Bone marrow aspirate smear: 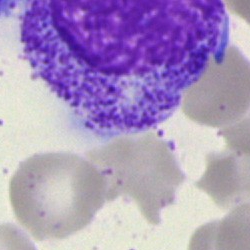Classification: myelocyte.